Bone marrow aspirate smear.
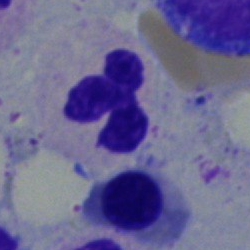

The cell shown is a segmented neutrophil.